250×250 px; MGG-stained; bone marrow smear
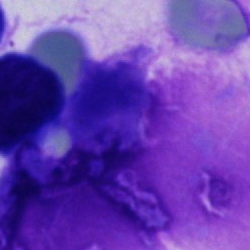

Q: What is shown here?
A: This is an artefact.